Bone marrow aspirate smear:
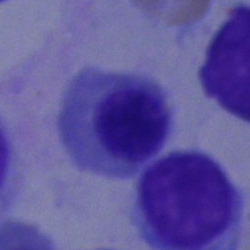 Specimen: bone marrow smear.
Cell type: nucleated red blood cell.